Bone marrow smear.
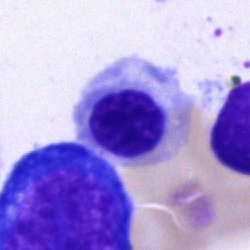
Normoblast.